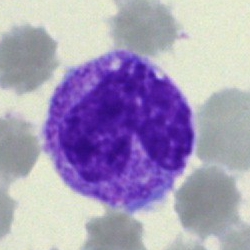

{"cell_type": "neutrophil (band)"}